Bone marrow aspirate smear:
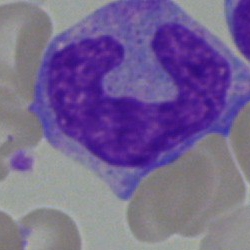
{"cell_type": "monocyte", "lineage": "myeloid"}